Bone marrow smear: 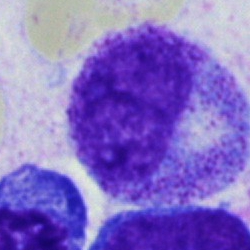 The cell shown is a promyelocyte.